Bone marrow smear · cell of interest centered in the field · brightfield, 40× oil-immersion objective
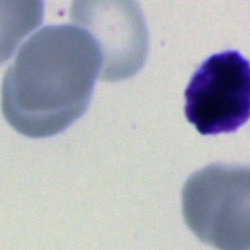Morphology consistent with an unidentifiable cell.